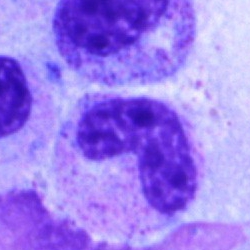
This is a band neutrophil.